Bone marrow smear · 250×250 px · single-cell crop:
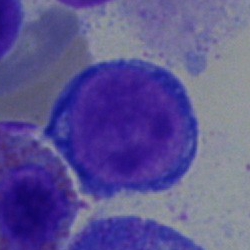Cell type: proerythroblast.